Bone marrow smear — 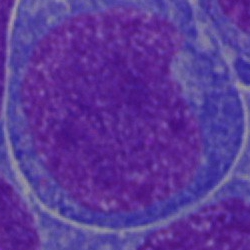Q: What cell is this?
A: A blast.